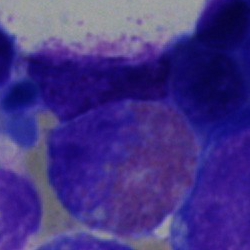 Showing an eosinophilic granulocyte.